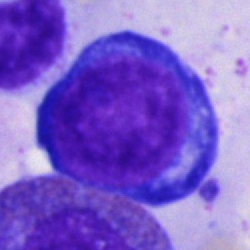
Specimen: bone marrow smear.
Cell type: pronormoblast.
Lineage: erythroid.